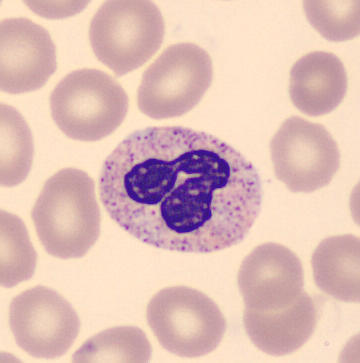A neutrophil (band). CellaVision DM96 digital cell image; peripheral blood smear.